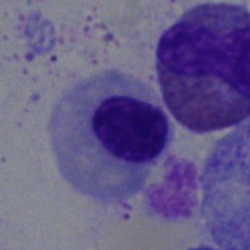

Cell type = erythroblast.